Bone marrow smear. May-Grünwald-Giemsa stain. 250×250.
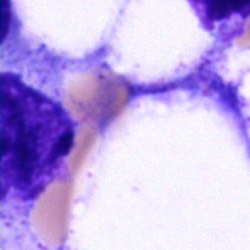Artefact.